Image size 250×250 · MGG-stained · bone marrow smear
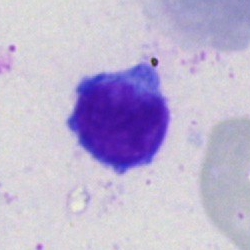
Q: What is shown here?
A: Lymphocyte.